Image size 250×250 · field centered on one cell · bone marrow aspirate smear.
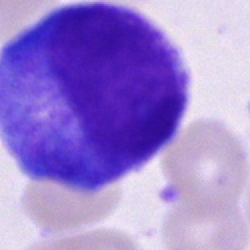 Specimen: bone marrow smear.
Classification: promyelocyte.
Lineage: myeloid.